250 by 250 pixels · bone marrow aspirate smear: 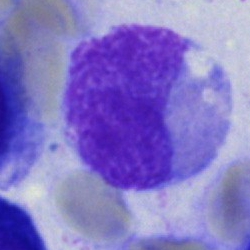
A neutrophil (band).